Bone marrow aspirate smear.
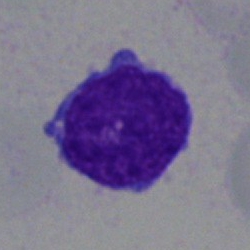
Showing a blast.